Bone marrow aspirate smear · 40× objective, oil immersion.
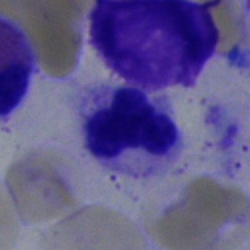The cell type is neutrophil (segmented).